Bone marrow aspirate smear; brightfield microscopy, 40× oil immersion; field centered on one cell: 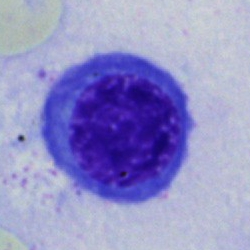 Q: What cell is this?
A: It is a nucleated red cell.